40× oil immersion. Bone marrow aspirate smear. 250 by 250 pixels.
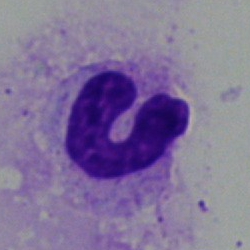

Cell at the center identified as a neutrophil (band).